May-Grünwald-Giemsa/Pappenheim stain. Bone marrow smear:
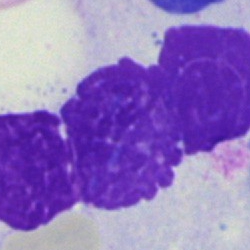 An artifact.